Bone marrow smear:
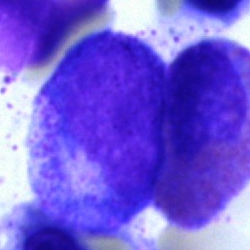Cell: progranulocyte.